Bone marrow smear.
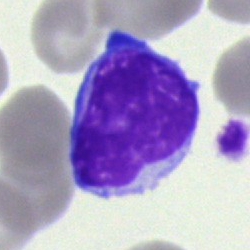

Q: What cell is this?
A: Blast.